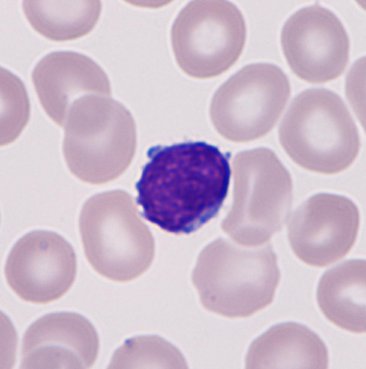Peripheral blood smear.

Cell at the center identified as a monocyte.